Brightfield microscopy, 40× oil immersion · May-Grünwald-Giemsa/Pappenheim stain · bone marrow smear:
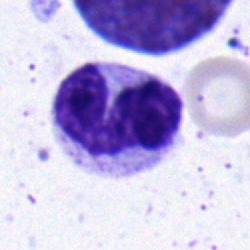 Q: What is the morphological classification of this cell?
A: Neutrophil (segmented).